Cell of interest centered in the field · bone marrow smear: 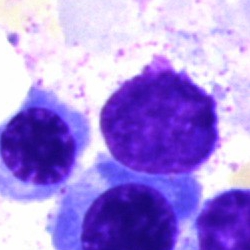
This is a nucleated red blood cell.